Bone marrow aspirate smear · brightfield, 40× oil-immersion objective: 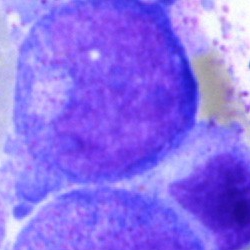The classification is promyelocyte.